Bone marrow smear; 250 by 250 pixels
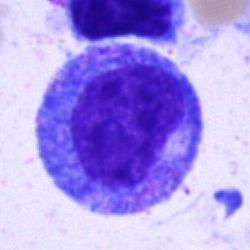Morphological class — progranulocyte.